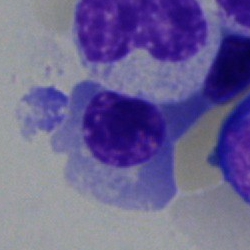 Impression → nucleated red blood cell.